Bone marrow aspirate smear:
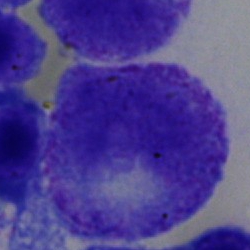 Cell at the center identified as a promyelocyte.